May-Grünwald-Giemsa stain; bone marrow smear
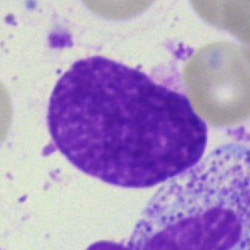{"cell_type": "artifact"}